250×250 px; 40× oil immersion; bone marrow aspirate smear:
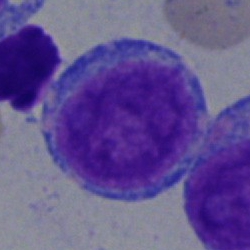

The cell is blast.